Bone marrow smear; brightfield microscopy, 40× oil immersion; single-cell crop:
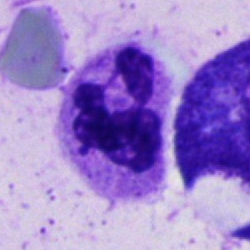Classification: segmented neutrophil.